Bone marrow aspirate smear:
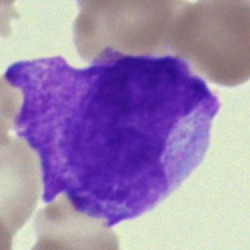Specimen: bone marrow aspirate smear.
Morphological class: blast cell.